40× oil immersion · bone marrow aspirate smear:
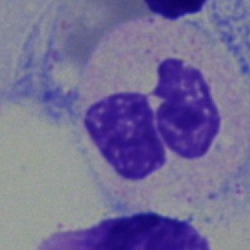Morphological class: segmented neutrophil.